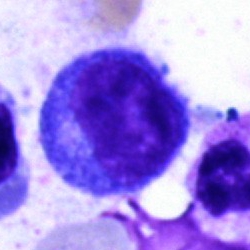 Cell — progranulocyte.